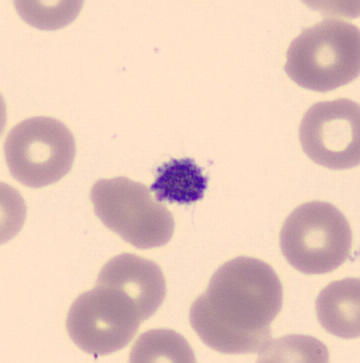 Q: What is shown here?
A: A platelet (thrombocyte).